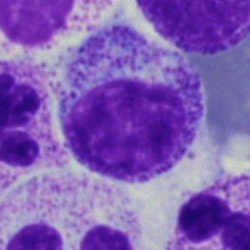 Cell type — myelocyte.